Bone marrow aspirate smear; cropped around one cell — 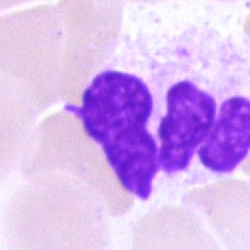

Morphology — artefact.